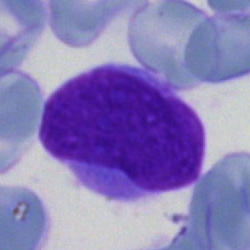 Cell type = blast cell.